Bone marrow aspirate smear: 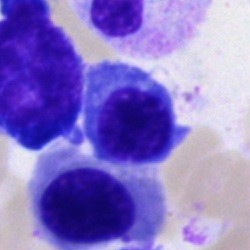Morphological class: erythroblast.